Peripheral blood film — 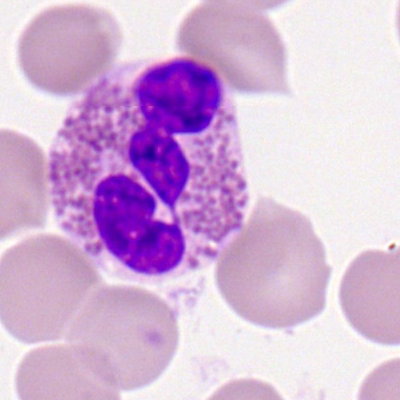

{"cell_type": "eosinophil", "lineage": "myeloid"}